40× oil immersion · bone marrow smear
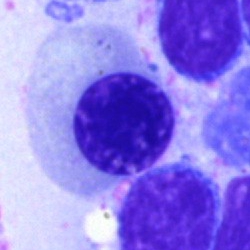

Showing an erythroblast.